Field centered on one cell. Bone marrow smear:
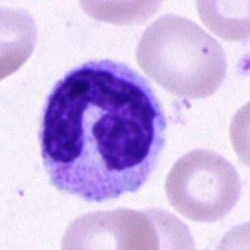
Q: What type of cell is this?
A: This is a neutrophil (band).